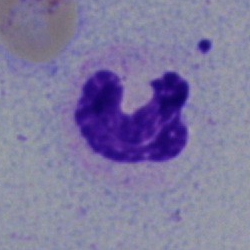

Showing a segmented neutrophil.